Bone marrow aspirate smear · Pappenheim-stained — 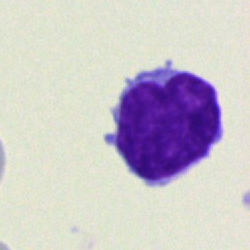
The cell shown is a lymphocyte.